Single-cell crop; bone marrow smear; Pappenheim-stained:
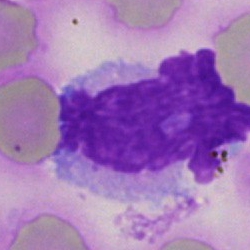
Classification = artefact.